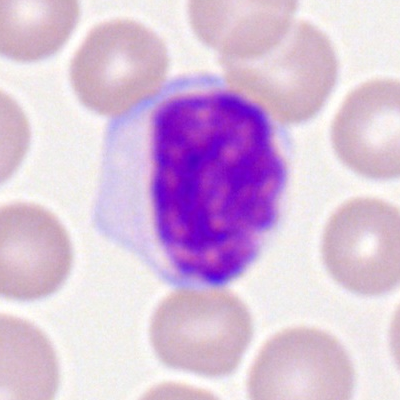

A typical lymphocyte.